Bone marrow aspirate smear; 250×250
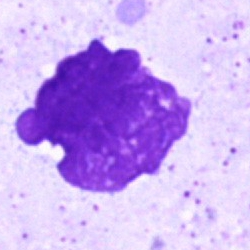

{"cell_type": "artefact"}